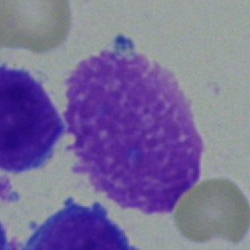
Impression → artefact.